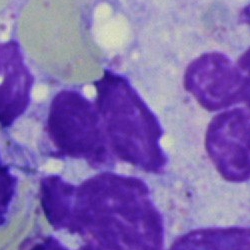

Classification: artefact.